Bone marrow smear
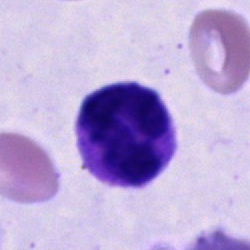
Impression → segmented neutrophil.